Single-cell crop; bone marrow smear — 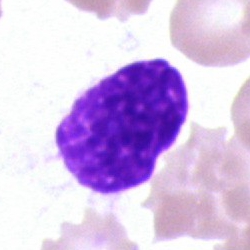

Classification — artefact.